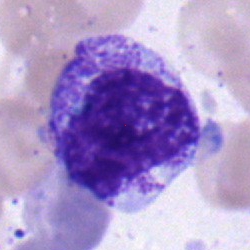
Cell type: myelocyte.